Bone marrow smear; brightfield microscopy, 40× oil immersion — 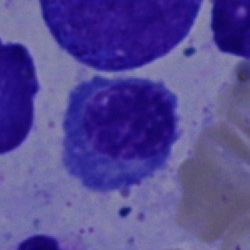 {"cell_type": "erythroblast"}